MGG-stained. Bone marrow smear: 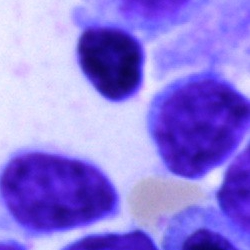
Lymphocyte.